Bone marrow aspirate smear — 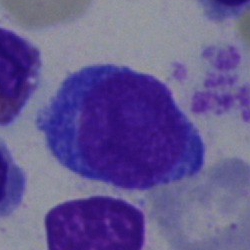
Cell type — lymphocyte.